Bone marrow smear
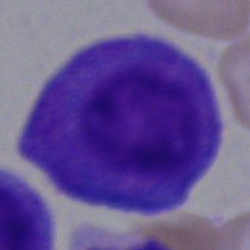

Impression — promyelocyte.